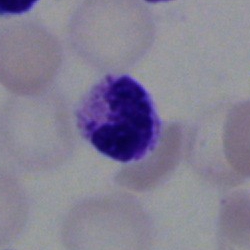Morphology consistent with a neutrophil (segmented).